Bone marrow smear. 40× objective, oil immersion. May-Grünwald-Giemsa/Pappenheim stain.
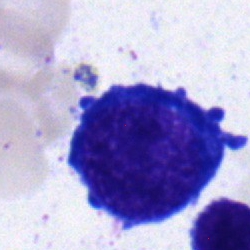This is a pronormoblast.